Bone marrow smear: 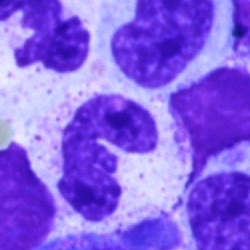Cell — neutrophil (segmented).